Peripheral blood smear. 400×400 px — 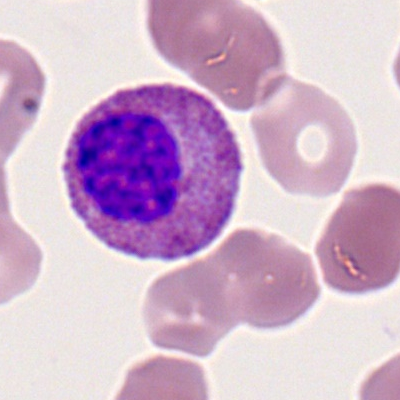

Morphology — basophil.